Bone marrow aspirate smear
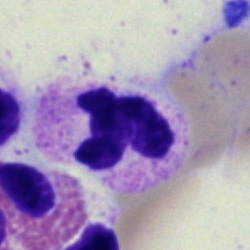Q: Identify the cell.
A: It is a neutrophil (segmented).